Bone marrow smear
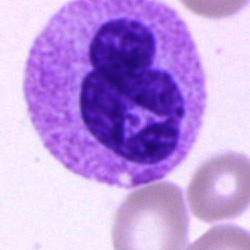 Specimen: bone marrow smear.
Classification: polymorphonuclear neutrophil.